Bone marrow aspirate smear · 40× objective, oil immersion:
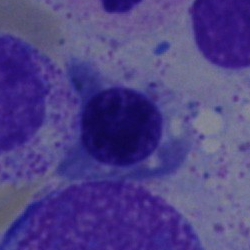
Specimen: bone marrow smear.
Morphological class: nucleated red cell.